Bone marrow aspirate smear · cropped around one cell · May-Grünwald-Giemsa stain.
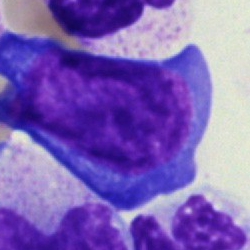 The cell shown is a pronormoblast.